100× oil immersion. Peripheral blood film. 400×400 px — 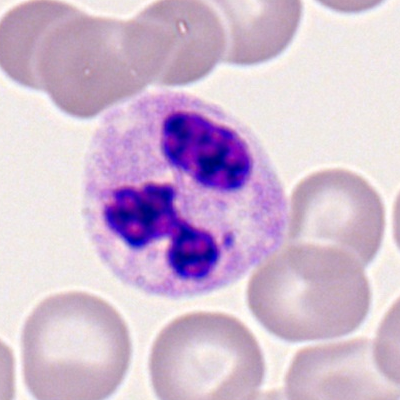

{"cell_type": "neutrophil (segmented)", "lineage": "myeloid"}